Field centered on one cell · peripheral blood film · May-Grünwald-Giemsa-stained — 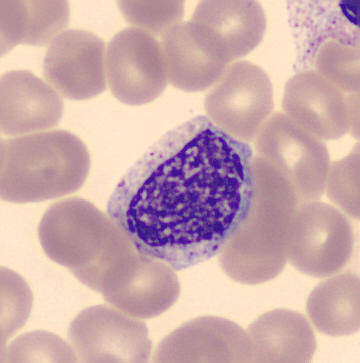

Morphology → myelocyte.